Pappenheim-stained · bone marrow aspirate smear.
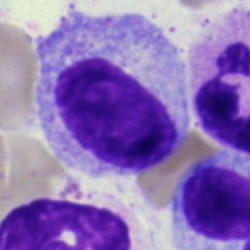Q: What is the morphological classification of this cell?
A: It is a myelocyte.